Bone marrow smear.
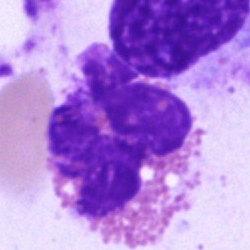
Cell type — eosinophil.